Bone marrow aspirate smear · May-Grünwald-Giemsa/Pappenheim stain.
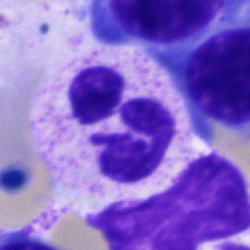 Morphology consistent with a neutrophil (segmented).